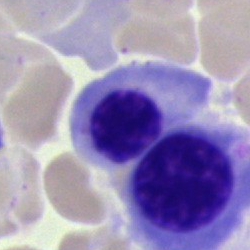

This is a nucleated red blood cell.